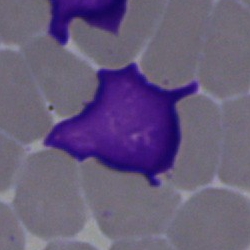

Q: What is shown here?
A: An artifact.